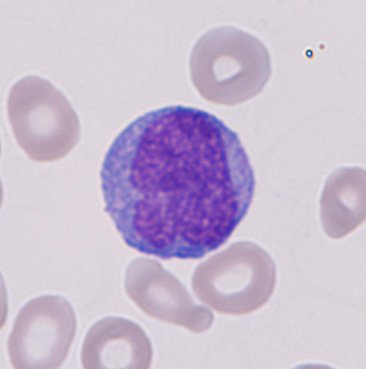Identified as a monocyte.
May-Grünwald-Giemsa-stained. Peripheral blood film.